Bone marrow aspirate smear — 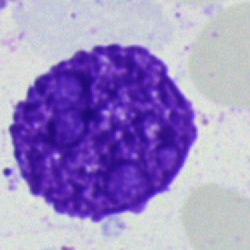 Morphological class = artifact.